Brightfield, 40× oil-immersion objective. Field centered on one cell. Bone marrow aspirate smear.
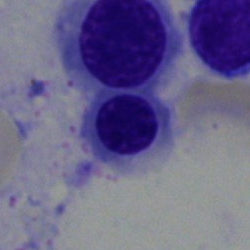
Specimen: bone marrow aspirate smear.
Classification: erythroblast.